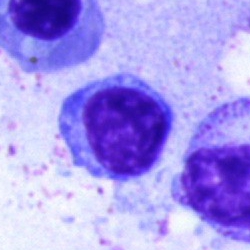
The classification is lymphocyte.